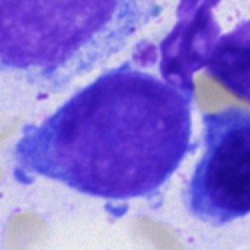 Specimen: bone marrow smear.
Cell: blast.